Bone marrow smear; 40× objective, oil immersion.
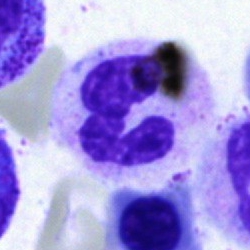Polymorphonuclear neutrophil.